Bone marrow aspirate smear:
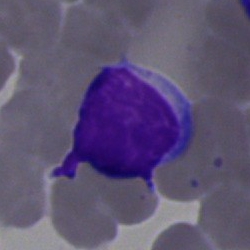
Specimen: bone marrow aspirate smear.
Classification: lymphocyte.
Lineage: lymphoid.